Bone marrow aspirate smear: 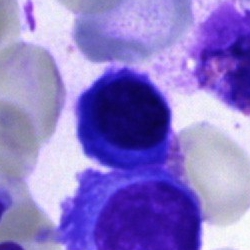
Cell — normoblast.